Bone marrow aspirate smear.
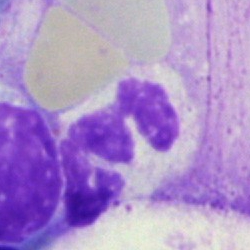 Cell: polymorphonuclear neutrophil.